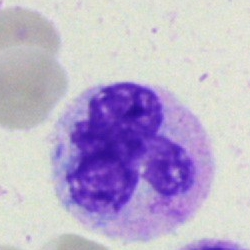

Specimen: bone marrow smear.
Morphological class: monocyte.
Lineage: myeloid.